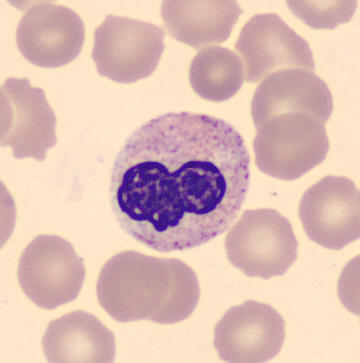Acquisition: Peripheral blood film.

Q: What is shown here?
A: Neutrophil (band).